Bone marrow smear:
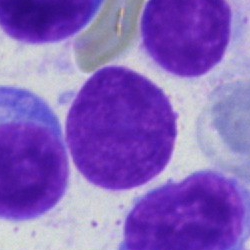 Morphological class — artifact.